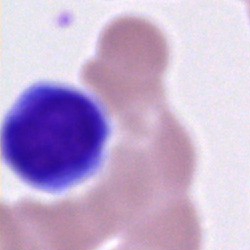Bone marrow aspirate smear, cell at the center — unidentifiable cell.